Bone marrow aspirate smear: 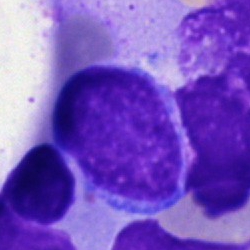Blast cell.